Bone marrow smear
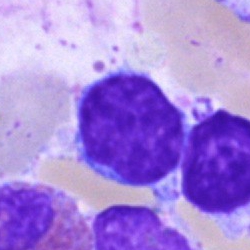
Specimen: bone marrow aspirate smear.
Morphological class: lymphocyte.
Lineage: lymphoid.